Cropped around one cell · peripheral blood smear:
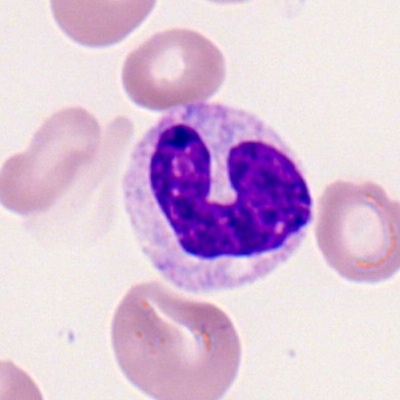
A segmented neutrophil.